Brightfield, 40× oil-immersion objective; bone marrow aspirate smear; May-Grünwald-Giemsa stain — 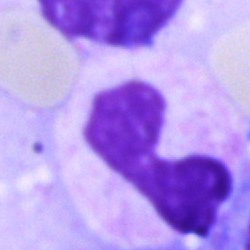Morphological class — artefact.